Bone marrow aspirate smear · cell of interest centered in the field · May-Grünwald-Giemsa stain:
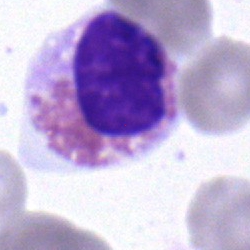
An eosinophil.